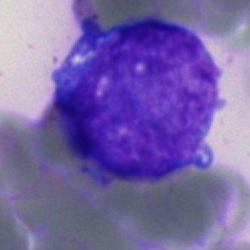Specimen: bone marrow aspirate smear.
Classification: blast.